Bone marrow aspirate smear.
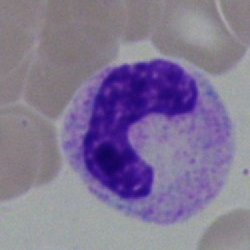Specimen: bone marrow smear.
Cell: stab cell.